Pappenheim-stained; bone marrow aspirate smear — 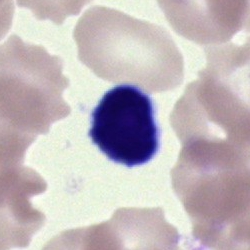

Artifact.